250 by 250 pixels · bone marrow smear: 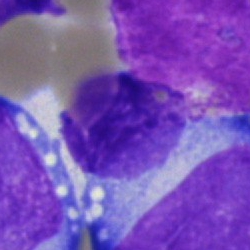{"cell_type": "lymphocyte", "lineage": "lymphoid"}